Peripheral blood film — 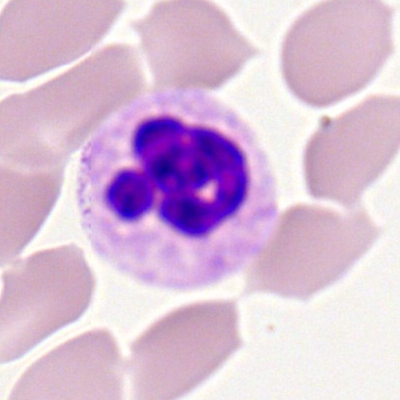
Classification — neutrophil (segmented).